Bone marrow smear · single-cell crop · image size 250×250.
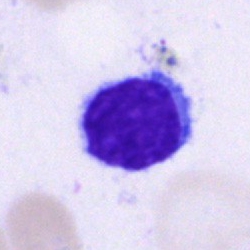Showing a lymphocyte.